Image size 250×250 · May-Grünwald-Giemsa/Pappenheim stain · bone marrow aspirate smear:
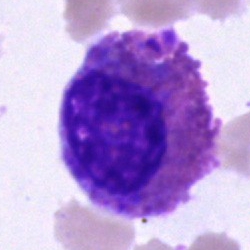
Morphology → eosinophil.